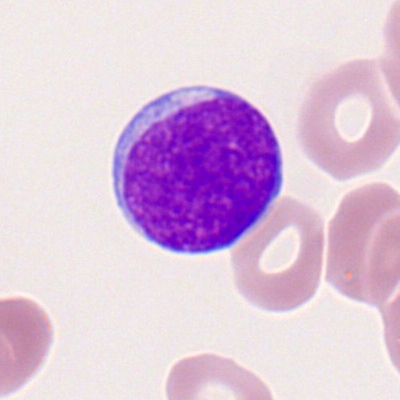 Q: Which cell type is shown here?
A: A myeloblast.